May-Grünwald-Giemsa stain. Bone marrow aspirate smear — 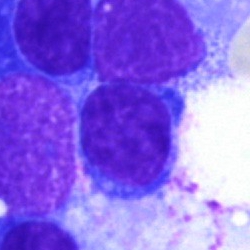

Morphology consistent with a lymphocyte.